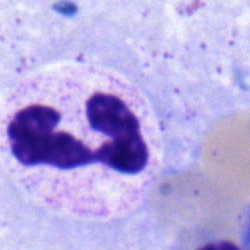 Impression — polymorphonuclear neutrophil.